Bone marrow smear
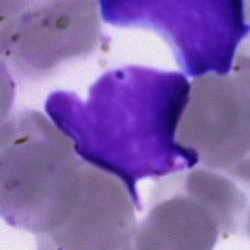
Showing an artefact.